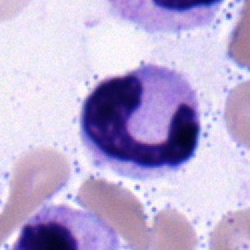 The morphological class is band-form neutrophil.